Bone marrow aspirate smear:
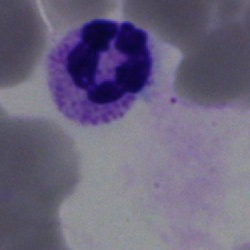
The cell shown is a polymorphonuclear neutrophil.